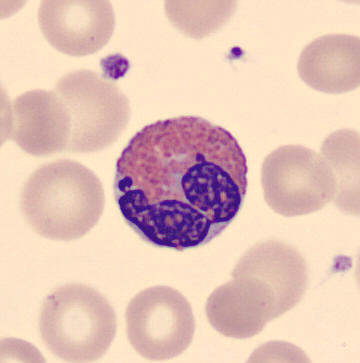 May-Grünwald-Giemsa-stained.

Specimen: peripheral blood smear.
Classification: eosinophilic granulocyte.
Lineage: myeloid.